Bone marrow aspirate smear; single-cell crop; 250×250: 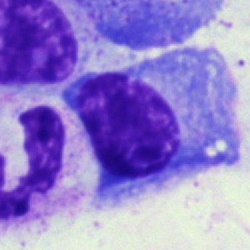 Showing a plasma cell.